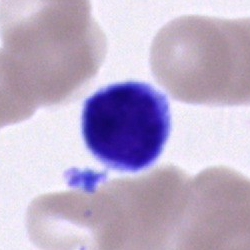Morphology consistent with a lymphocyte.